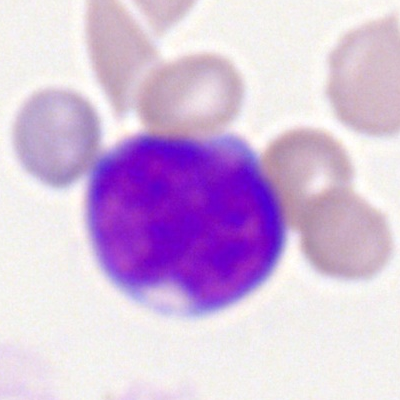 Showing a myeloblast.